Bone marrow smear:
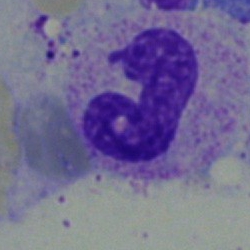
Showing a band-form neutrophil.